Bone marrow aspirate smear
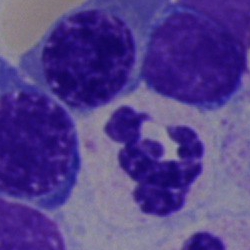Morphology consistent with a segmented neutrophil.